Bone marrow smear. Pappenheim-stained. 40× oil immersion:
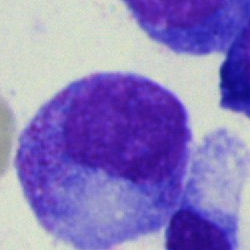

Specimen: bone marrow smear.
Classification: promyelocyte.
Lineage: myeloid.